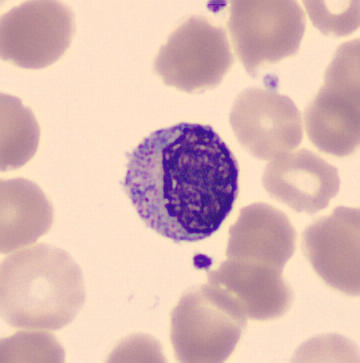MGG stain. Specimen: peripheral blood film.
Morphological class: myelocyte.